Bone marrow aspirate smear; May-Grünwald-Giemsa stain.
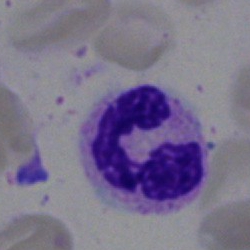
Q: What is shown here?
A: It is a segmented neutrophil.